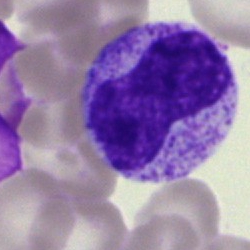Q: What is the morphological classification of this cell?
A: It is a metamyelocyte.